Bone marrow smear
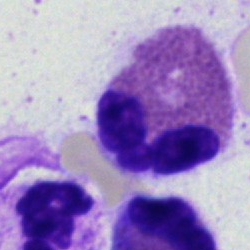
Q: What cell is this?
A: It is an eosinophilic granulocyte.